40× objective, oil immersion · May-Grünwald-Giemsa/Pappenheim stain · bone marrow smear: 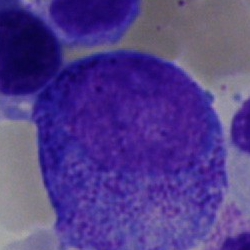 Specimen: bone marrow smear.
Cell type: promyelocyte.